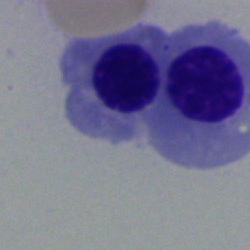

Specimen: bone marrow aspirate smear.
Morphological class: erythroblast.